Bone marrow aspirate smear — 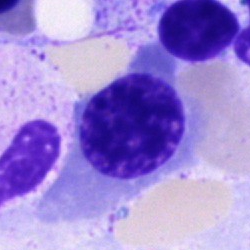

Q: What type of cell is this?
A: A nucleated red blood cell.